Bone marrow aspirate smear.
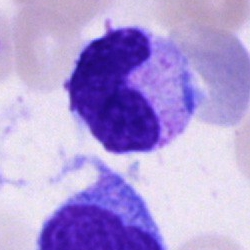

Neutrophil (band).